Bone marrow smear:
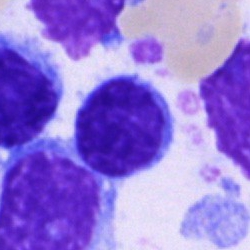Showing a lymphocyte.